250 by 250 pixels. Bone marrow smear: 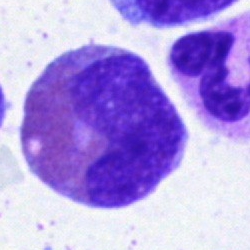Cell at the center identified as an eosinophilic granulocyte.